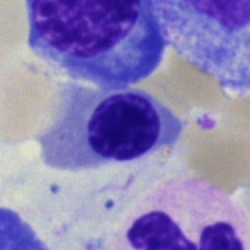Classification — nucleated red blood cell.